May-Grünwald-Giemsa stain; brightfield, 40× oil-immersion objective; bone marrow smear:
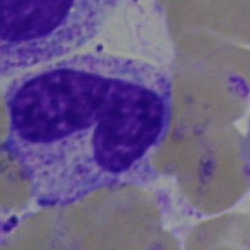

Morphology consistent with a neutrophil (band).